Bone marrow smear.
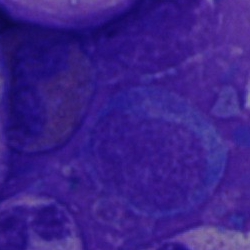 Classification = artefact.